Bone marrow smear: 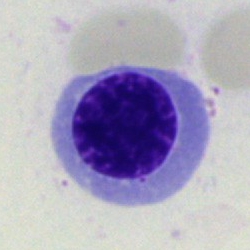

An erythroblast.